Bone marrow aspirate smear. 250×250 px — 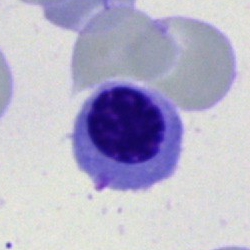
Morphology consistent with an erythroblast.